Bone marrow aspirate smear
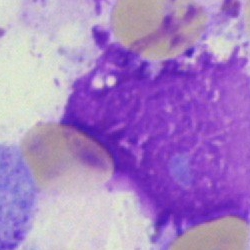 Q: What is shown here?
A: It is an artefact.